May-Grünwald-Giemsa stain. Bone marrow aspirate smear:
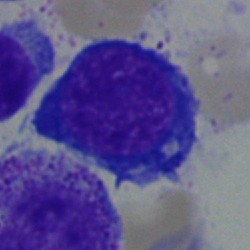
Morphology → pronormoblast.